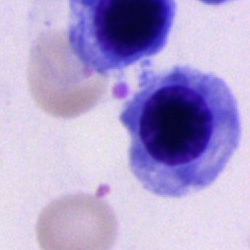
Bone marrow smear showing a nucleated red cell.